Bone marrow smear — 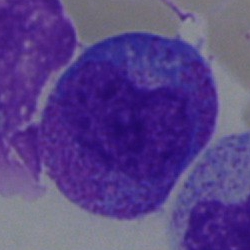 The cell shown is a progranulocyte.